Bone marrow aspirate smear · brightfield, 40× oil-immersion objective · 250×250: 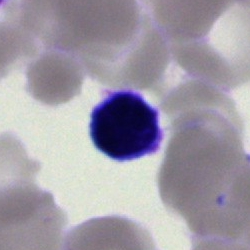 The cell shown is a lymphocyte.